250 by 250 pixels. Bone marrow smear: 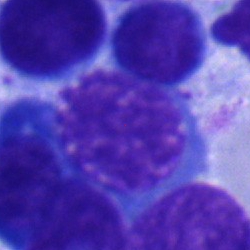
Morphological class — nucleated red cell.